250×250. Bone marrow smear
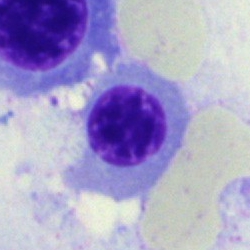A nucleated red cell.